Bone marrow aspirate smear
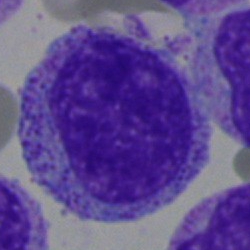

Q: Which cell type is shown here?
A: It is a promyelocyte.